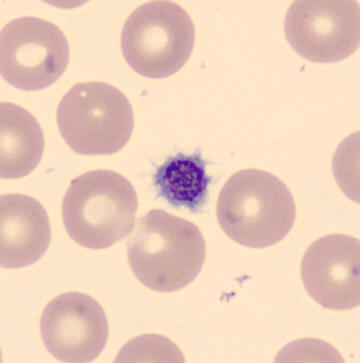 Acquisition: Imaged on a CellaVision DM96 analyser. Peripheral blood smear. The morphological class is platelet.